Bone marrow aspirate smear. Brightfield microscopy, 40× oil immersion
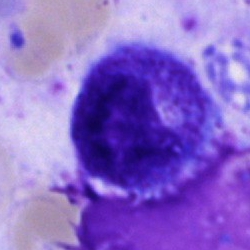
Cell at the center identified as a progranulocyte.